Bone marrow aspirate smear: 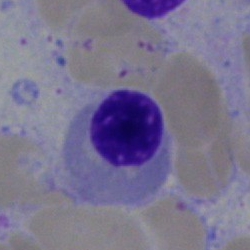 Morphological class = erythroblast.